250×250 px; bone marrow smear; 40× objective, oil immersion.
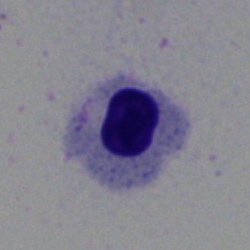

{"cell_type": "nucleated red cell"}